Bone marrow smear. Brightfield, 40× oil-immersion objective.
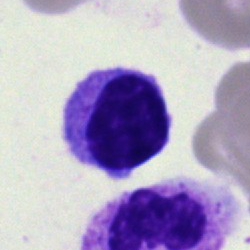Cell — lymphocyte.